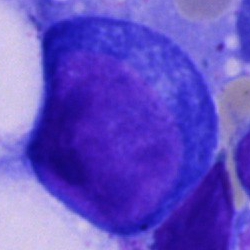
Bone marrow smear showing a pronormoblast.